Bone marrow aspirate smear
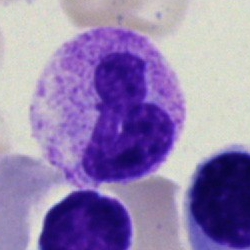 This is a neutrophil (segmented).